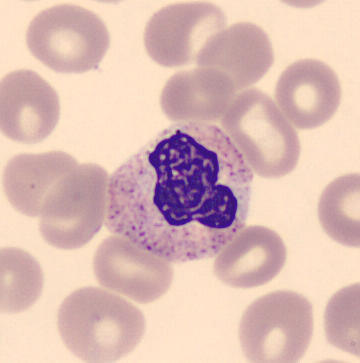

Classification = polymorphonuclear neutrophil.